Bone marrow smear:
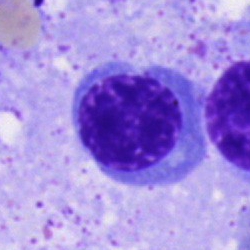Nucleated red cell.